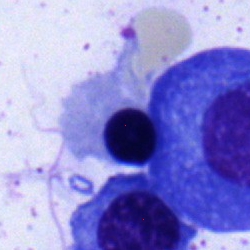

The morphological class is nucleated red blood cell.